Peripheral blood film. Single-cell crop: 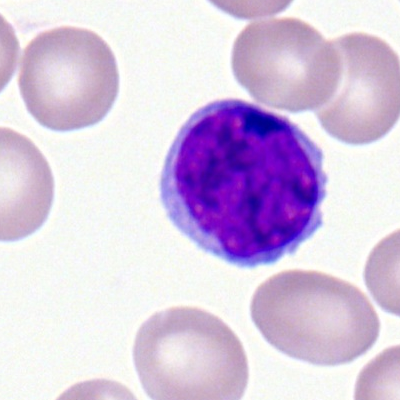 Impression — lymphocyte.